Bone marrow smear: 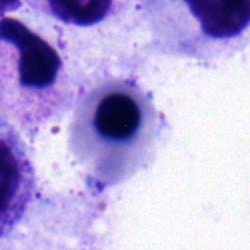 Specimen: bone marrow aspirate smear.
Morphological class: nucleated red cell.